Bone marrow aspirate smear. Brightfield, 40× oil-immersion objective:
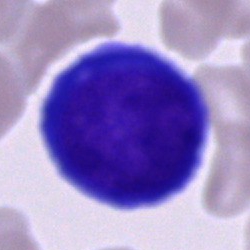

Specimen: bone marrow aspirate smear.
Cell type: proerythroblast.
Lineage: erythroid.